Image size 250×250 · cropped around one cell · bone marrow smear.
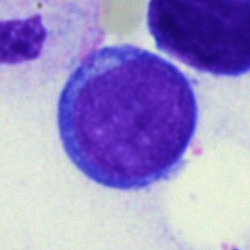The cell shown is a lymphocyte.